Peripheral blood smear
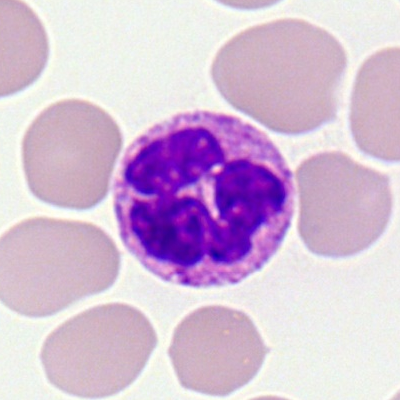 Impression → basophil.